Field centered on one cell. May-Grünwald-Giemsa stain. Bone marrow aspirate smear — 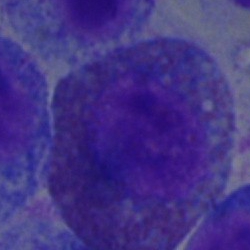
Impression — eosinophilic granulocyte.